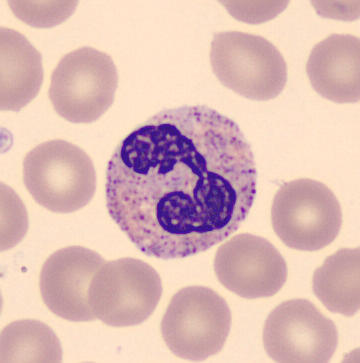

360×363; peripheral blood film.
The cell is segmented neutrophil.